Image size 250×250. Bone marrow smear. Brightfield microscopy, 40× oil immersion.
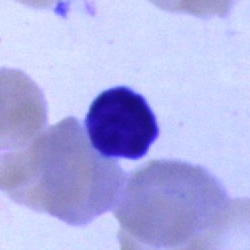The cell shown is a lymphocyte.